Cell of interest centered in the field; 250×250 px; bone marrow smear: 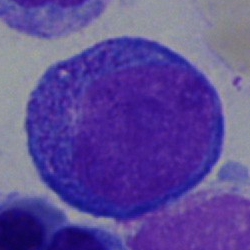
Morphology consistent with a promyelocyte.